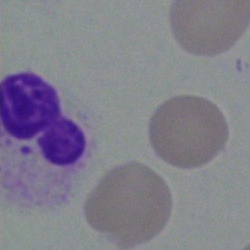

Morphology consistent with a segmented neutrophil.